Bone marrow smear — 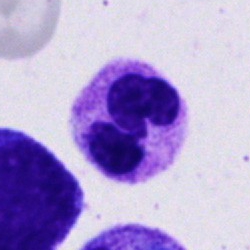
This is a polymorphonuclear neutrophil.